Bone marrow smear.
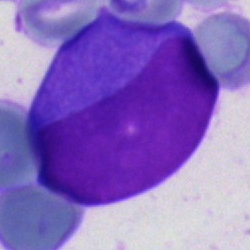
{"cell_type": "blast"}